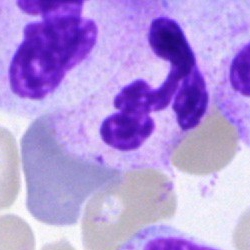
Bone marrow aspirate smear, cell at the center — segmented neutrophil.